Peripheral blood smear — 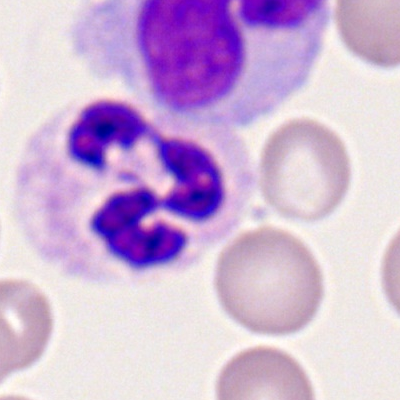Cell = polymorphonuclear neutrophil.